Peripheral blood film:
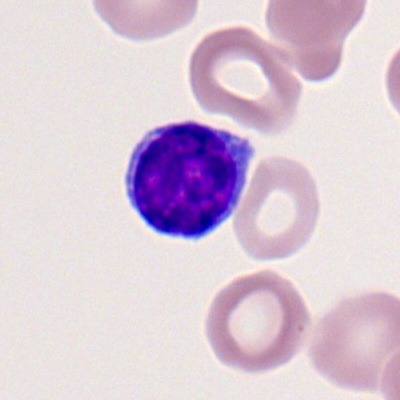 {"cell_type": "lymphocyte", "lineage": "lymphoid"}